Bone marrow smear
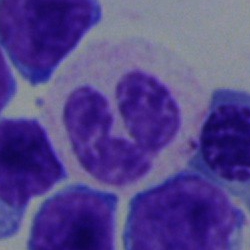The cell is neutrophil (segmented).